Bone marrow aspirate smear; brightfield, 40× oil-immersion objective.
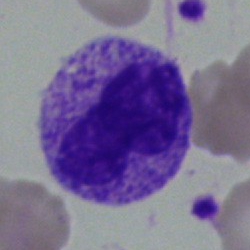Q: What type of cell is this?
A: This is a neutrophil (band).